Peripheral blood smear; 100× oil immersion, 14.14 px/µm; 400×400
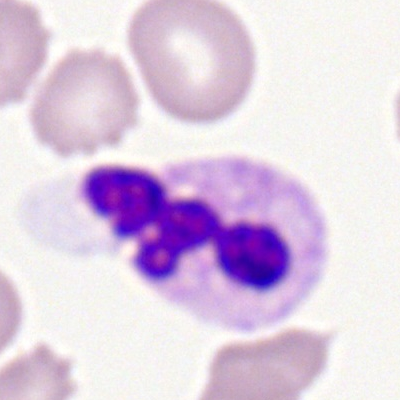

A segmented neutrophil.